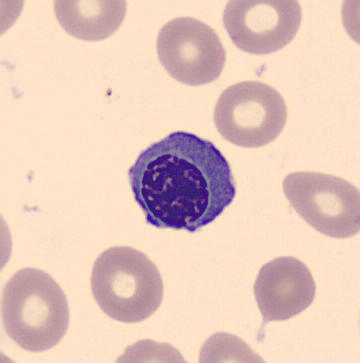
Acquisition: Peripheral blood smear.
Cell: nucleated red cell.